Bone marrow aspirate smear
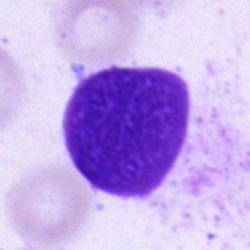Morphological class = artefact.